Bone marrow aspirate smear · cropped around one cell — 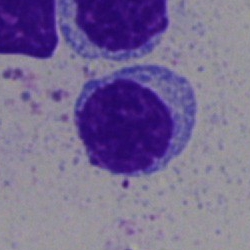

Lymphocyte.